Bone marrow smear. May-Grünwald-Giemsa/Pappenheim stain: 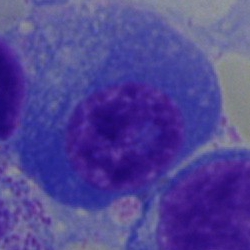 Showing a plasma cell.